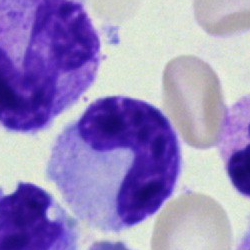
Classification = band neutrophil.